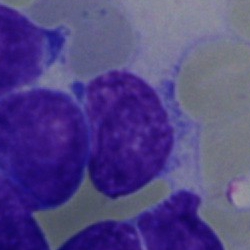
Classification — blast cell.